Bone marrow smear: 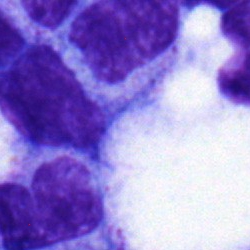
Showing a myelocyte.